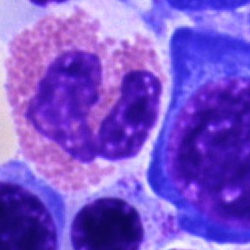

Bone marrow smear showing an eosinophil.